Bone marrow aspirate smear: 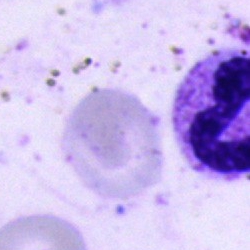This is a polymorphonuclear neutrophil.